Bone marrow aspirate smear.
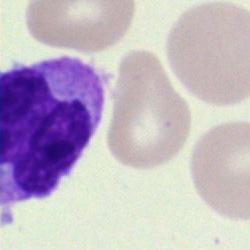

{"cell_type": "monocyte", "lineage": "myeloid"}